Bone marrow aspirate smear: 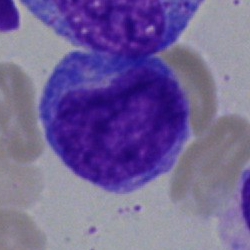Cell type — lymphocyte.